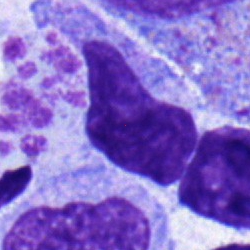

{"cell_type": "lymphocyte", "lineage": "lymphoid"}